Bone marrow smear · cropped around one cell · May-Grünwald-Giemsa stain
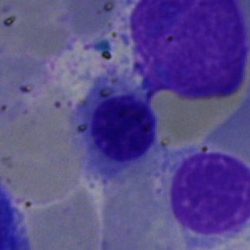 This is a nucleated red blood cell.